Bone marrow smear:
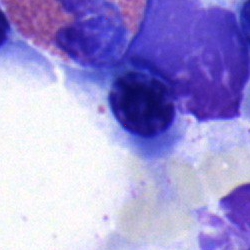 Morphology consistent with a nucleated red cell.